Bone marrow aspirate smear:
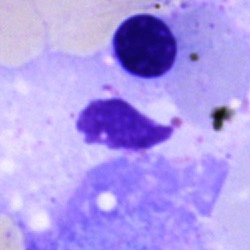

Q: What cell is this?
A: It is an unidentifiable cell.